Bone marrow smear: 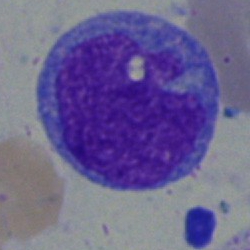
Specimen: bone marrow smear.
Classification: blast.